Pappenheim-stained · bone marrow aspirate smear · brightfield microscopy, 40× oil immersion: 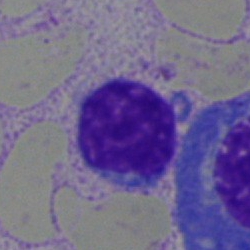
Cell at the center identified as a lymphocyte.